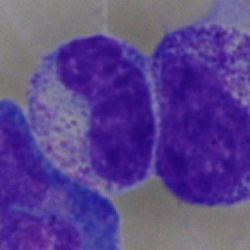 Q: What is shown here?
A: Metamyelocyte.